Bone marrow smear. Single-cell crop. 40× oil immersion:
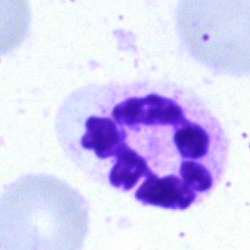
{"cell_type": "polymorphonuclear neutrophil", "lineage": "myeloid"}